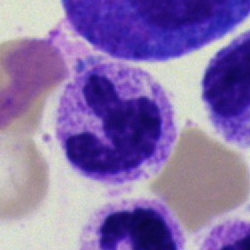This is a segmented neutrophil.